Cell of interest centered in the field; bone marrow aspirate smear; brightfield microscopy, 40× oil immersion — 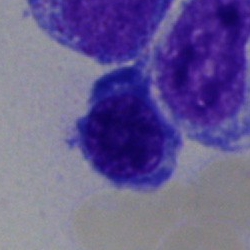
Morphology → nucleated red blood cell.